40× objective, oil immersion. Cropped around one cell. Bone marrow aspirate smear: 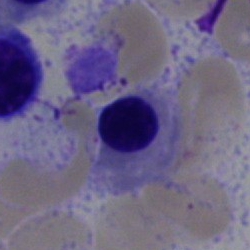
Showing a normoblast.